Bone marrow aspirate smear:
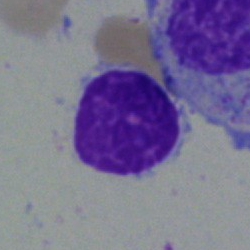

Classification = lymphocyte.